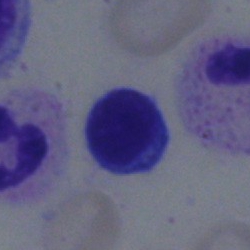
{"cell_type": "lymphocyte"}